May-Grünwald-Giemsa stain · bone marrow smear · 250×250 px — 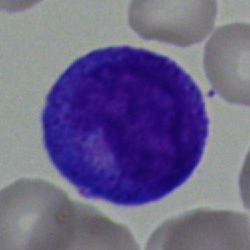Specimen: bone marrow smear.
Morphological class: promyelocyte.